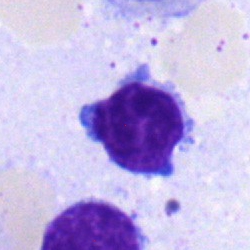The cell type is lymphocyte.